Bone marrow aspirate smear: 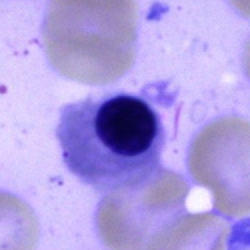

Q: What is the morphological classification of this cell?
A: A nucleated red blood cell.